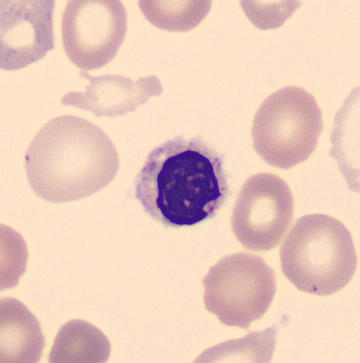
Morphology consistent with an erythroblast.